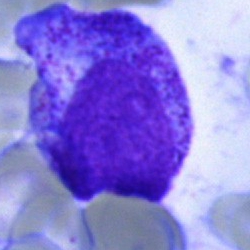 Cell at the center identified as a progranulocyte.